Peripheral blood film.
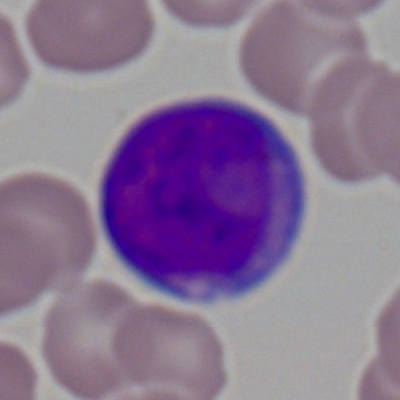

Cell type: myeloid blast.